250 by 250 pixels. Single-cell crop. Bone marrow aspirate smear — 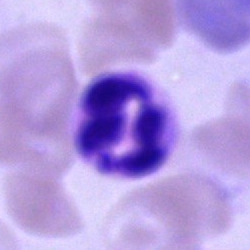
Cell: neutrophil (segmented).